Bone marrow aspirate smear: 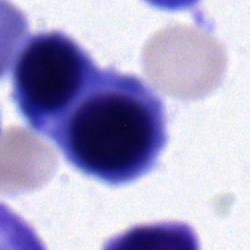

Nucleated red blood cell.